Bone marrow smear: 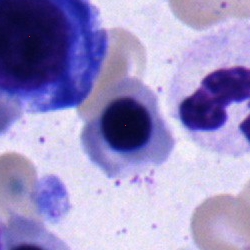
Morphology → nucleated red blood cell.